250×250. Bone marrow smear: 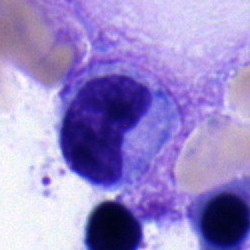

Morphology → metamyelocyte.